Single-cell crop · bone marrow smear: 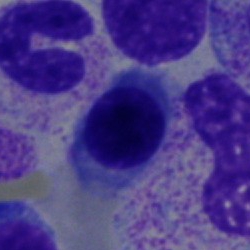

Cell type: nucleated red cell.